Bone marrow smear — 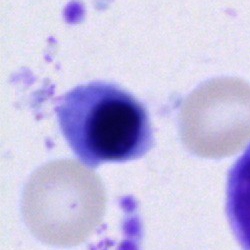

Impression — nucleated red cell.